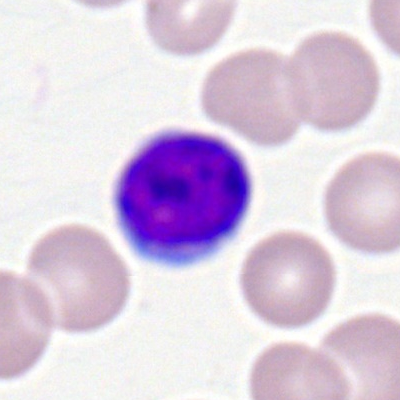Peripheral blood smear showing a typical lymphocyte.